Bone marrow aspirate smear — 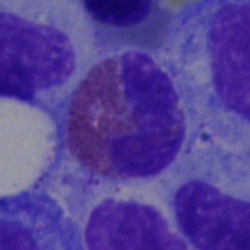Specimen: bone marrow aspirate smear.
Cell type: eosinophilic granulocyte.